Bone marrow aspirate smear: 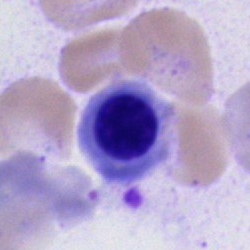

Nucleated red cell.